May-Grünwald-Giemsa/Pappenheim stain · bone marrow smear:
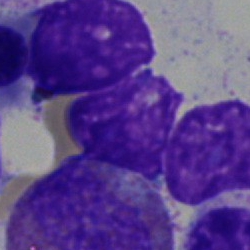

Artifact.